400×400 px; peripheral blood smear
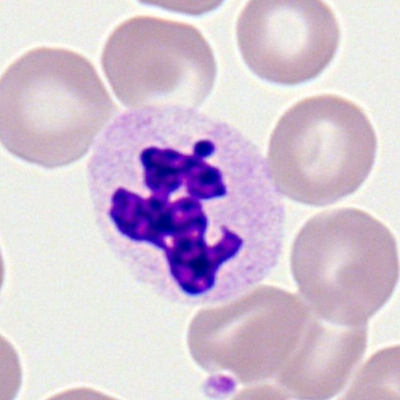
{"cell_type": "polymorphonuclear neutrophil"}